Peripheral blood smear.
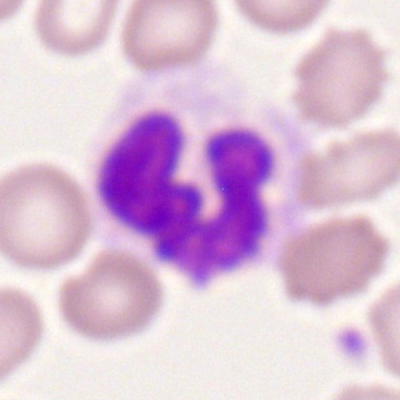

Morphological class — segmented neutrophil.